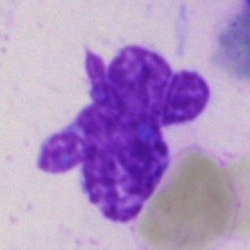An artifact on a bone marrow smear.